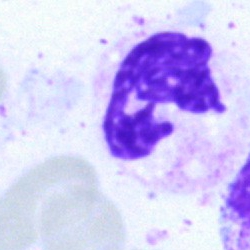Impression → neutrophil (segmented).